Bone marrow aspirate smear. Cropped around one cell
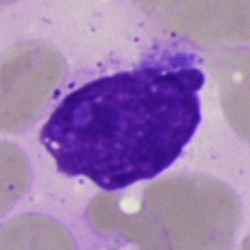
Cell = artifact.